Bone marrow aspirate smear. May-Grünwald-Giemsa stain. Image size 250×250 — 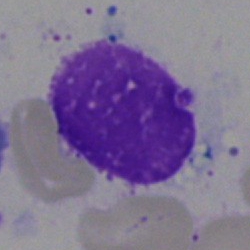
Impression → artefact.